Peripheral blood smear: 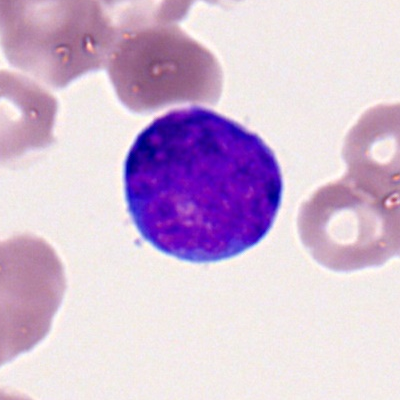The morphological class is myeloid blast.